Bone marrow smear — 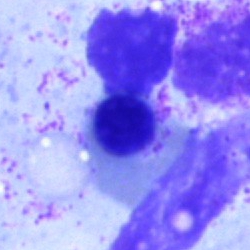
Nucleated red cell.